250×250 px; May-Grünwald-Giemsa/Pappenheim stain; bone marrow smear:
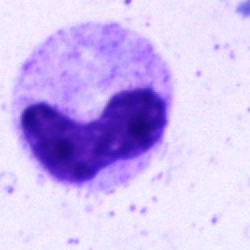

Specimen: bone marrow aspirate smear.
Cell: stab cell.